Bone marrow aspirate smear — 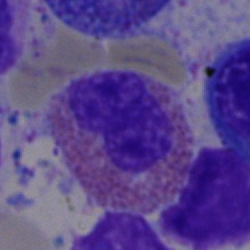

Specimen: bone marrow aspirate smear.
Morphological class: eosinophilic granulocyte.
Lineage: myeloid.